Bone marrow smear — 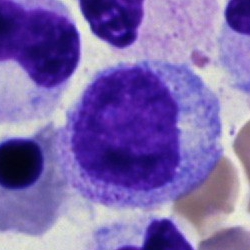 This is a myelocyte.